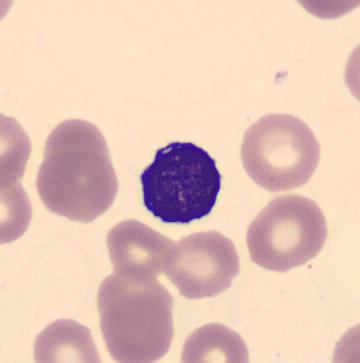 Peripheral blood film. A lymphocyte.